Bone marrow smear: 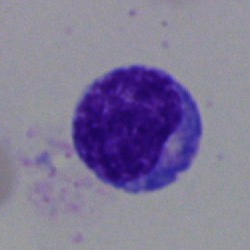Specimen: bone marrow smear.
Cell: blast.